Peripheral blood smear.
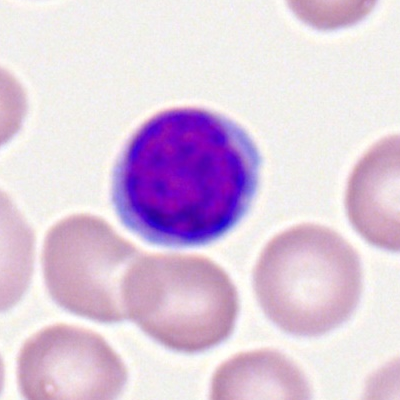

A lymphocyte.